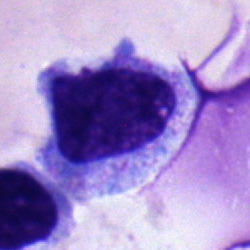
Q: Which cell type is shown here?
A: A promyelocyte.